250×250 px · bone marrow aspirate smear:
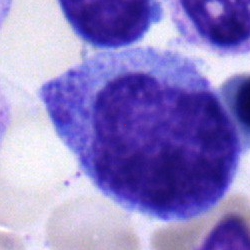Impression → promyelocyte.